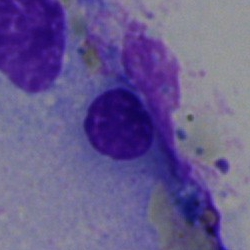Specimen: bone marrow aspirate smear.
Classification: nucleated red blood cell.
Lineage: erythroid.